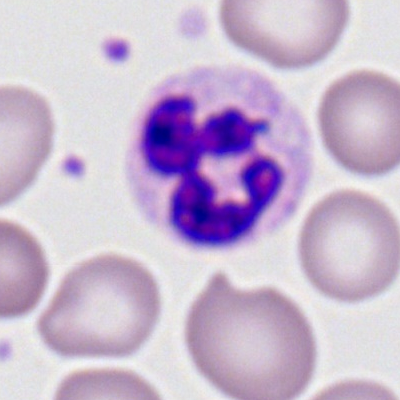
A segmented neutrophil on a peripheral blood smear.